Bone marrow aspirate smear · single-cell crop
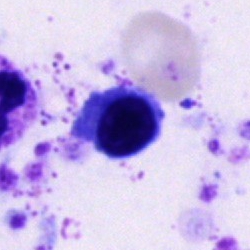The cell type is nucleated red blood cell.